Bone marrow smear
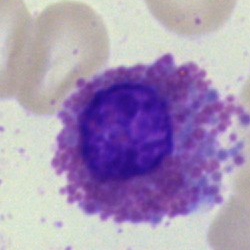Cell: eosinophil.